40× objective, oil immersion. Bone marrow aspirate smear. Single-cell crop — 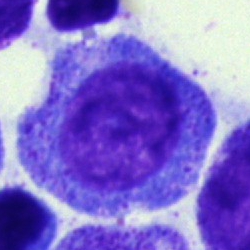 {"cell_type": "progranulocyte"}